Bone marrow smear. Brightfield, 40× oil-immersion objective.
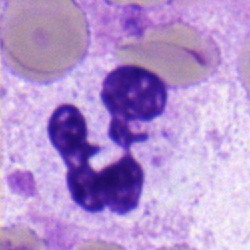
Morphological class: segmented neutrophil.